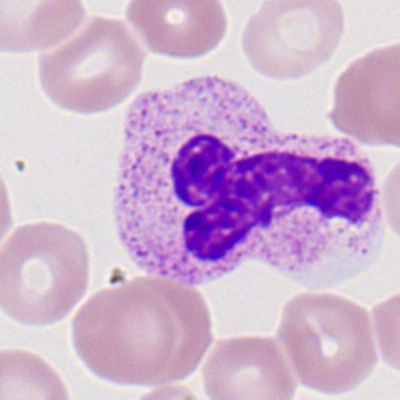
The cell shown is a segmented neutrophil.